Bone marrow smear:
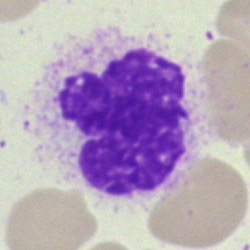

Cell — artefact.